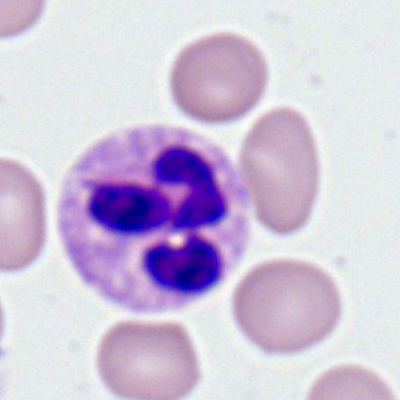
Q: What is the morphological classification of this cell?
A: A polymorphonuclear neutrophil.